Peripheral blood smear.
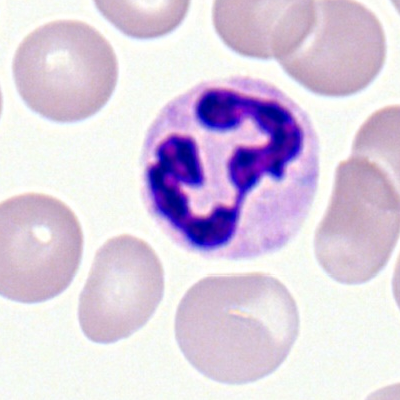
The cell shown is a polymorphonuclear neutrophil.